Bone marrow aspirate smear — 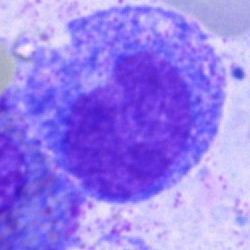Specimen: bone marrow smear.
Classification: progranulocyte.